Bone marrow smear — 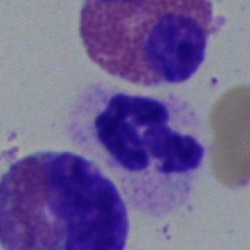The cell shown is a polymorphonuclear neutrophil.